Bone marrow smear:
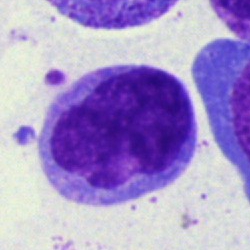

The cell is lymphocyte.